Peripheral blood smear: 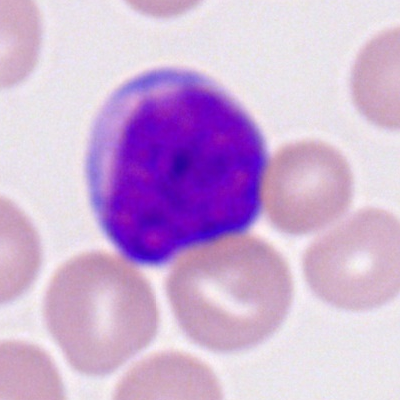
Morphology → myeloblast.